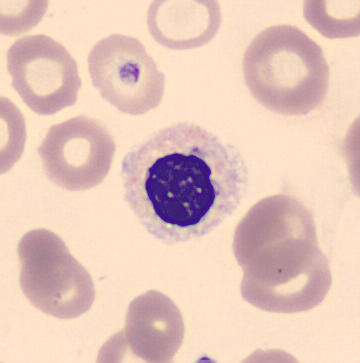
Morphology → myelocyte.